Bone marrow aspirate smear. MGG-stained. Field centered on one cell — 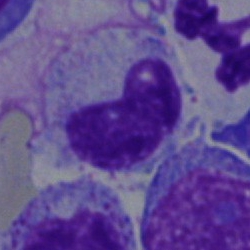

Morphology — band-form neutrophil.